Bone marrow aspirate smear; single-cell crop; MGG-stained
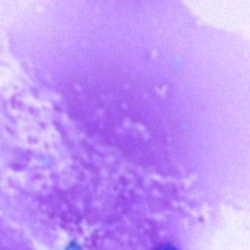

Classification: artifact.